Bone marrow aspirate smear — 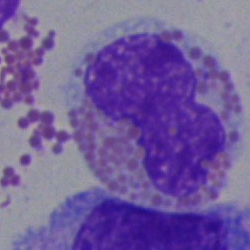

The classification is eosinophil.